40× objective, oil immersion. Bone marrow smear. 250×250.
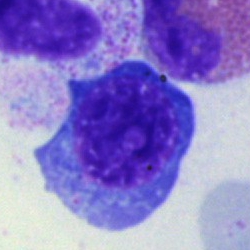This is a normoblast.